Bone marrow aspirate smear; 250×250 px.
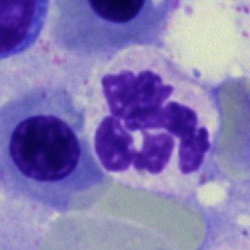 Morphology — segmented neutrophil.